Bone marrow aspirate smear · brightfield, 40× oil-immersion objective — 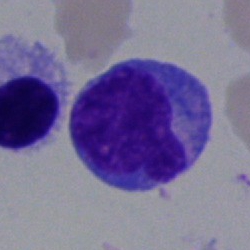 Morphological class — blast.